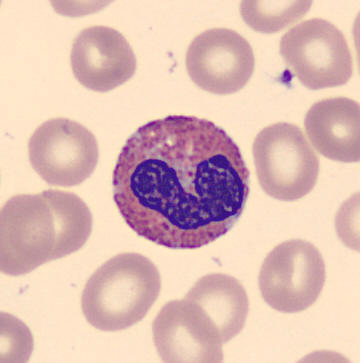

Preparation: Peripheral blood smear.

This is an eosinophil.